Pappenheim-stained; bone marrow smear
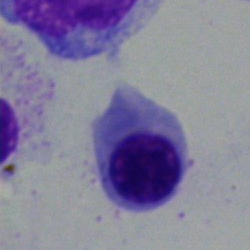
A nucleated red blood cell.